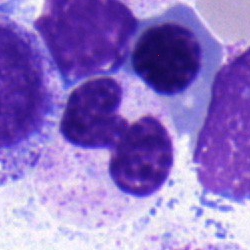Showing a polymorphonuclear neutrophil.